Bone marrow aspirate smear: 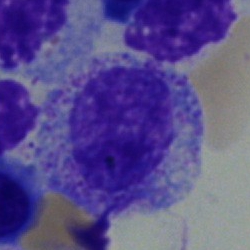 The cell shown is a myelocyte.